Peripheral blood film · field centered on one cell: 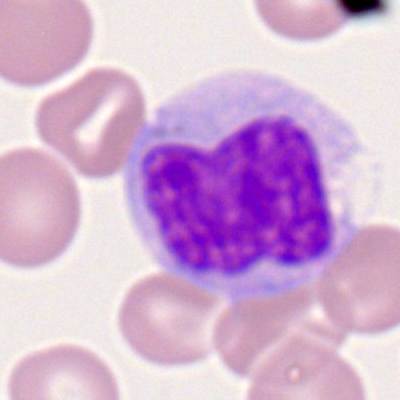
Q: What type of cell is this?
A: It is a monocyte.